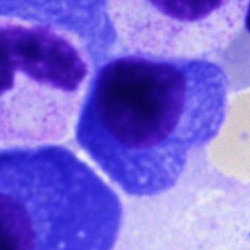 Morphology — plasma cell.